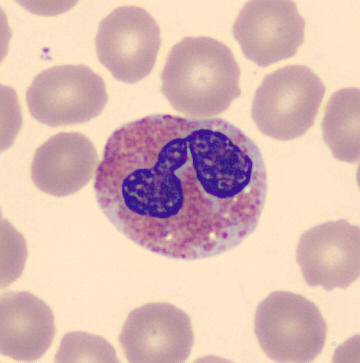
The cell type is eosinophilic granulocyte.